Bone marrow aspirate smear
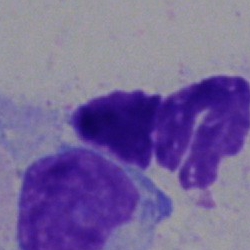Specimen: bone marrow aspirate smear.
Cell type: artefact.